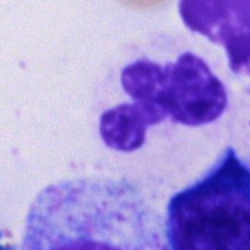Cell type — polymorphonuclear neutrophil.